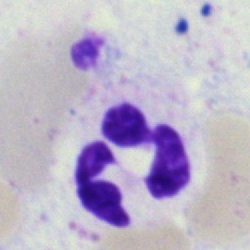

Q: What cell is this?
A: This is a neutrophil (segmented).